Bone marrow smear: 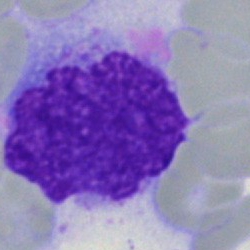Cell type = artefact.